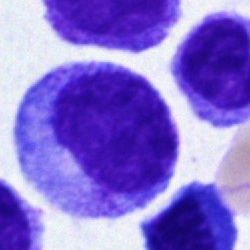
Q: Which cell type is shown here?
A: This is a promyelocyte.